Bone marrow smear; cell of interest centered in the field — 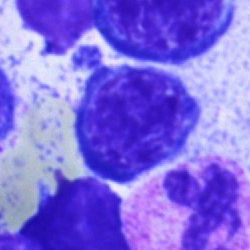 A nucleated red blood cell.